40× objective, oil immersion; MGG-stained; bone marrow aspirate smear — 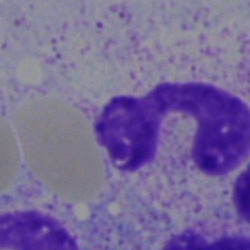 Specimen: bone marrow smear.
Classification: neutrophil (segmented).
Lineage: myeloid.